Bone marrow aspirate smear.
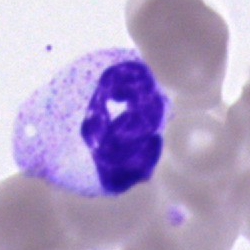
Cell: segmented neutrophil.